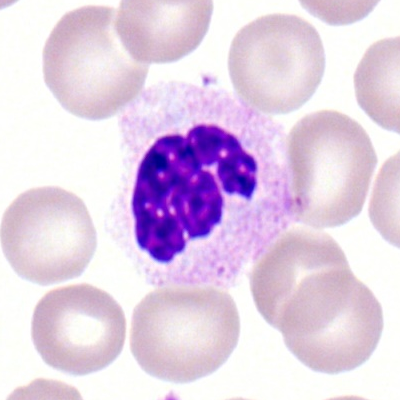Q: Which cell type is shown here?
A: This is a segmented neutrophil.